Bone marrow aspirate smear · May-Grünwald-Giemsa/Pappenheim stain · cell of interest centered in the field:
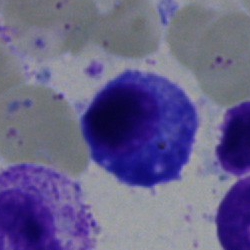

Morphology → plasma cell.